40× objective, oil immersion; bone marrow aspirate smear; cell of interest centered in the field.
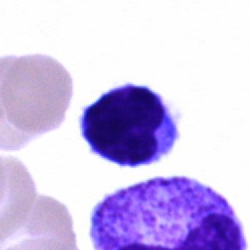 The classification is lymphocyte.